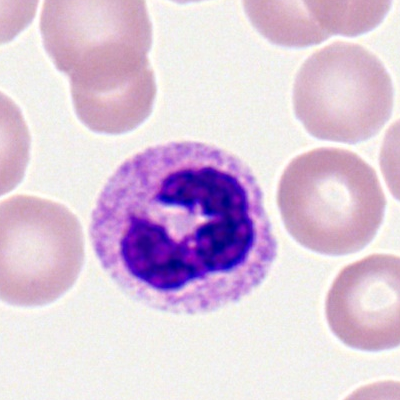A neutrophil (segmented).